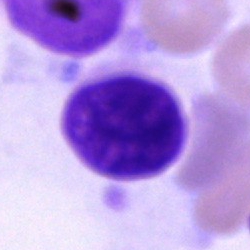Artifact.